40× objective, oil immersion · bone marrow aspirate smear: 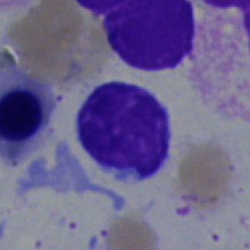
{"cell_type": "lymphocyte", "lineage": "lymphoid"}